Peripheral blood smear: 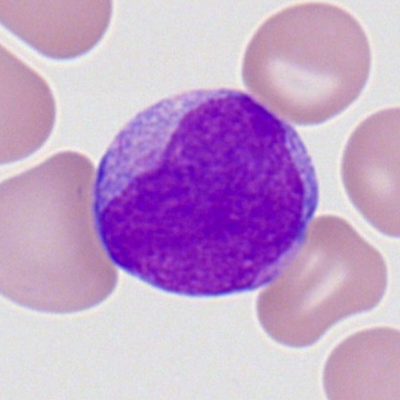 Cell at the center identified as a myeloid blast.